Bone marrow smear
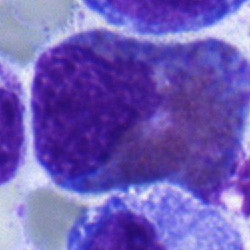 Morphological class — eosinophilic granulocyte.